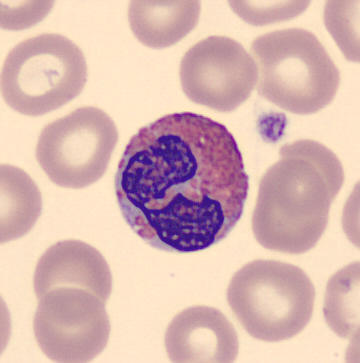

Eosinophil.

Peripheral blood film. Cell of interest centered in the field. 360 by 363 pixels.